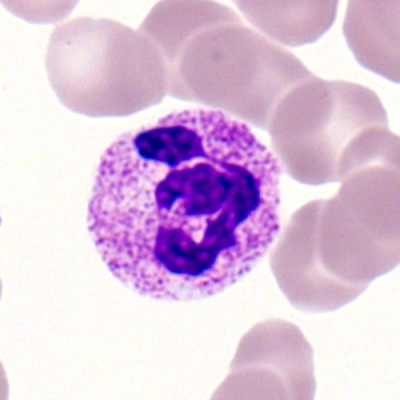Q: What is the morphological classification of this cell?
A: Segmented neutrophil.